Brightfield, 40× oil-immersion objective; bone marrow aspirate smear; 250×250
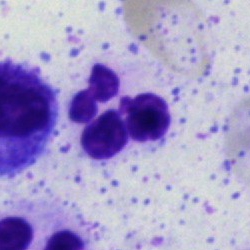

Q: Identify the cell.
A: Neutrophil (segmented).